Cell of interest centered in the field; bone marrow aspirate smear.
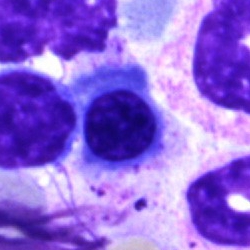
Q: What is the morphological classification of this cell?
A: This is an erythroblast.